Bone marrow aspirate smear. Pappenheim-stained:
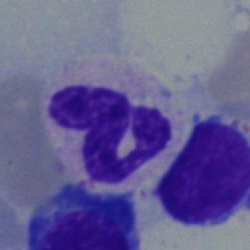

The morphological class is segmented neutrophil.